Bone marrow smear. 250×250 px: 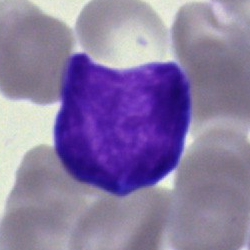 Morphology — blast.